Peripheral blood smear. MGG stain. Field centered on one cell.
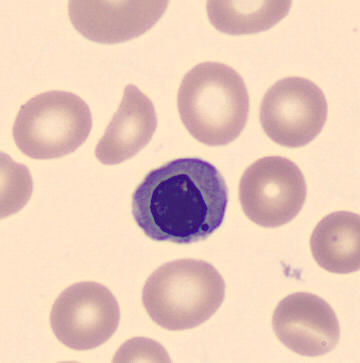

Q: Which cell type is shown here?
A: Nucleated red blood cell.